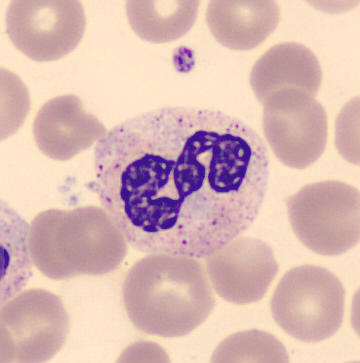
Acquisition: Peripheral blood smear.
Morphology consistent with a neutrophil (segmented).